Image size 250×250; bone marrow smear.
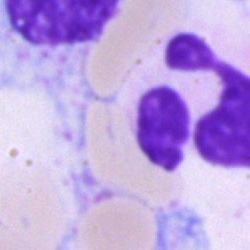

Cell type: neutrophil (segmented).